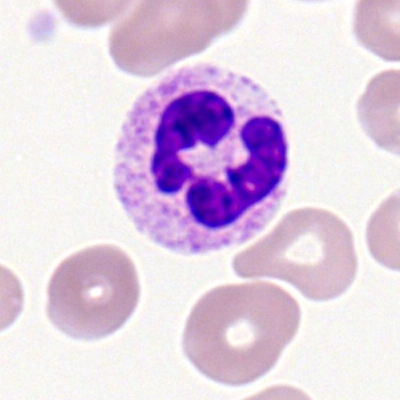
Morphological class — segmented neutrophil.